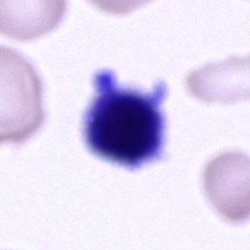

Showing an unidentifiable cell.